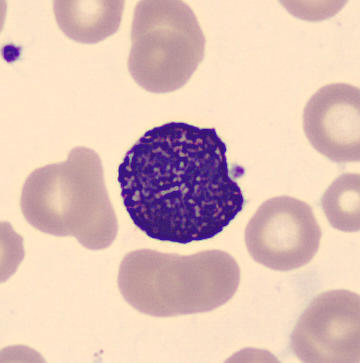Cell type — basophil.
Image: Peripheral blood film. Field centered on one cell. Imaged on a CellaVision DM96 analyser.